Bone marrow aspirate smear · 250 by 250 pixels
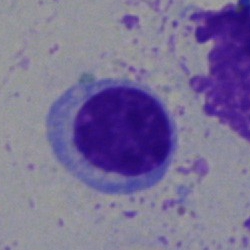

A lymphocyte.